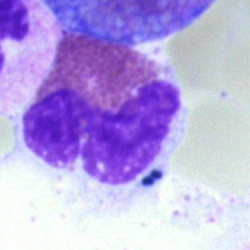
Eosinophilic granulocyte.